40× objective, oil immersion · bone marrow aspirate smear:
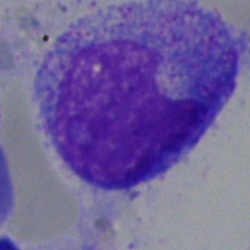This is a promyelocyte.